Field centered on one cell. Bone marrow smear. 40× objective, oil immersion — 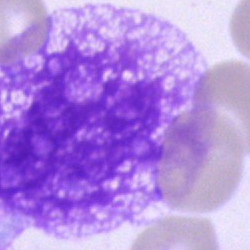
Q: What is shown here?
A: An artefact.